MGG-stained · bone marrow aspirate smear · 250×250 px
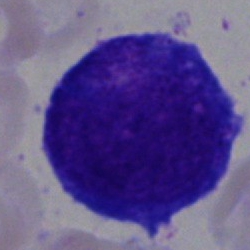{"cell_type": "blast"}